Field centered on one cell; bone marrow smear; May-Grünwald-Giemsa/Pappenheim stain:
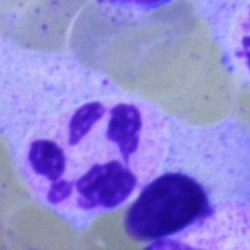 Specimen: bone marrow aspirate smear.
Morphological class: neutrophil (segmented).
Lineage: myeloid.